Bone marrow aspirate smear; 250×250:
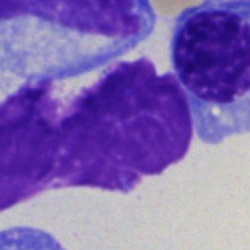
An artifact.